Bone marrow aspirate smear: 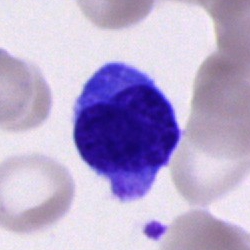

Cell — lymphocyte.